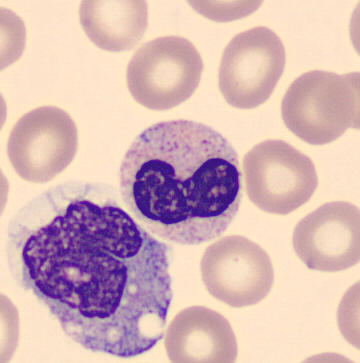 Peripheral blood film, cell at the center — stab cell.